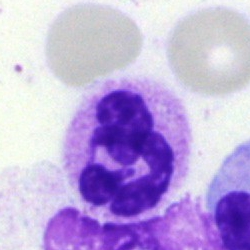 Impression → neutrophil (segmented).